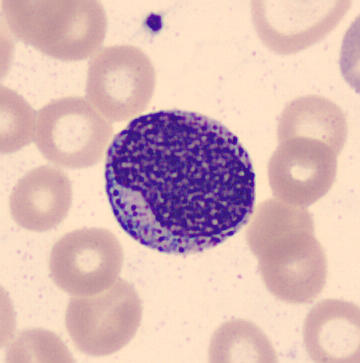Cell: myelocyte.